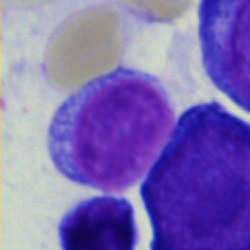
Specimen: bone marrow smear.
Cell: lymphocyte.